Bone marrow smear
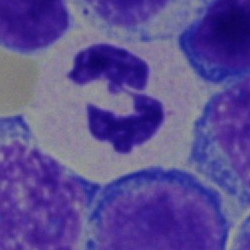

Q: What is the morphological classification of this cell?
A: It is a polymorphonuclear neutrophil.